Field centered on one cell. Bone marrow smear.
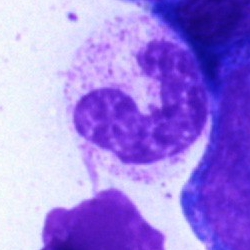 A neutrophil (band).